Bone marrow aspirate smear; single-cell crop.
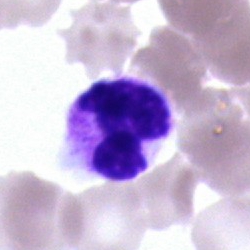
{"cell_type": "segmented neutrophil"}